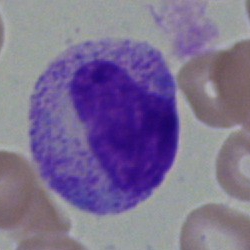Q: What cell is this?
A: This is a myelocyte.